Bone marrow smear.
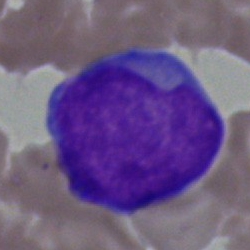The cell shown is a blast.